40× oil immersion · 250×250 · bone marrow aspirate smear:
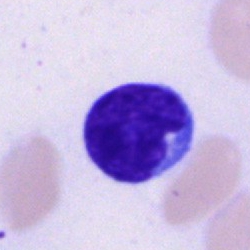
Cell: lymphocyte.